250 by 250 pixels; bone marrow aspirate smear: 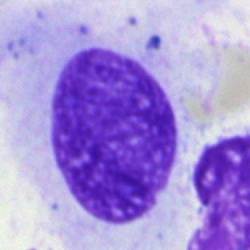Cell type = other cell type.